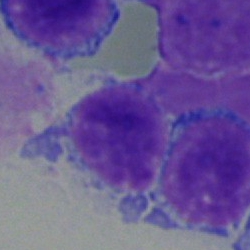 Bone marrow smear showing a lymphocyte.